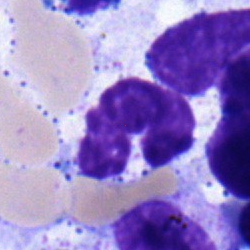

Specimen: bone marrow smear.
Morphological class: segmented neutrophil.